Bone marrow smear · Pappenheim-stained — 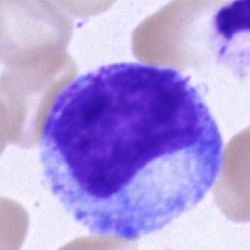

Specimen: bone marrow smear.
Cell type: progranulocyte.
Lineage: myeloid.